Bone marrow smear: 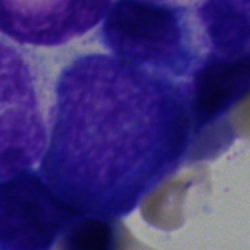

The morphological class is unidentifiable cell.